Bone marrow aspirate smear:
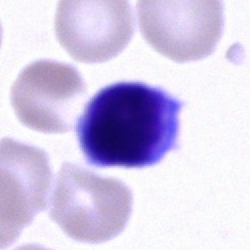

A lymphocyte.